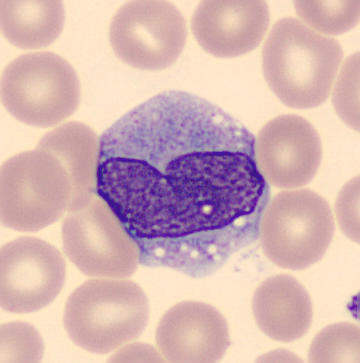 Monocyte.